Bone marrow smear. 40× objective, oil immersion
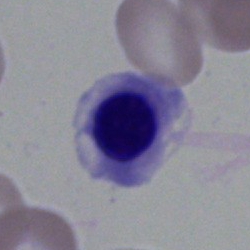

This is a normoblast.